Bone marrow smear: 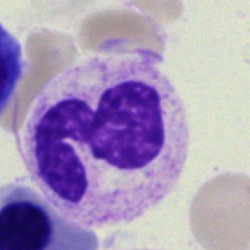Classification — neutrophil (segmented).